Bone marrow smear — 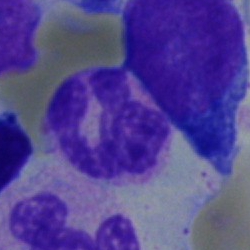
A polymorphonuclear neutrophil.